Bone marrow smear · 40× oil immersion · cropped around one cell:
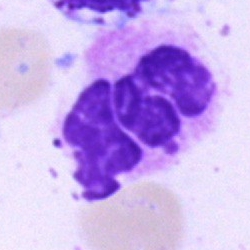

Specimen: bone marrow smear.
Morphological class: neutrophil (segmented).
Lineage: myeloid.